Bone marrow aspirate smear.
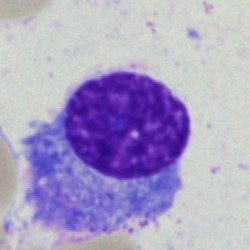
Impression → plasma cell.